Bone marrow aspirate smear — 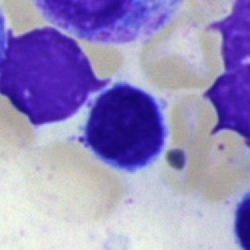
Lymphocyte.